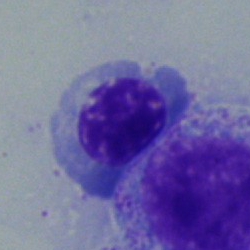Cell = nucleated red cell.